Peripheral blood smear:
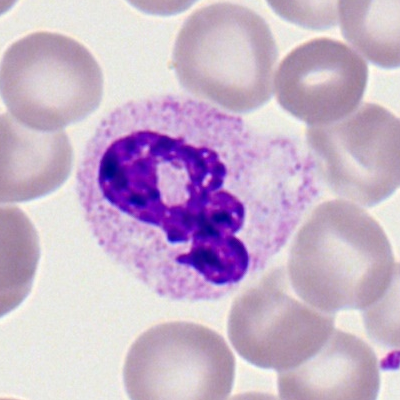
Impression — polymorphonuclear neutrophil.